Single-cell crop · bone marrow aspirate smear · 40× objective, oil immersion
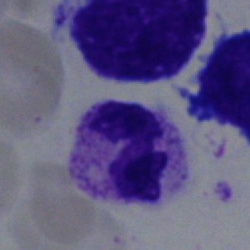 Cell — polymorphonuclear neutrophil.